Bone marrow aspirate smear.
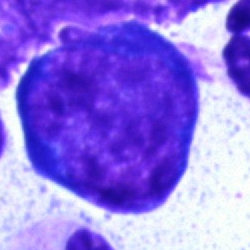

Cell at the center identified as a proerythroblast.